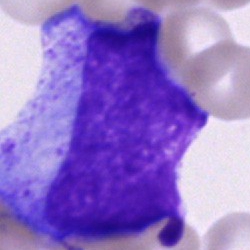Specimen: bone marrow smear.
Morphological class: progranulocyte.